Bone marrow aspirate smear — 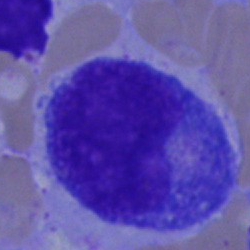 Morphology consistent with a progranulocyte.